Bone marrow aspirate smear.
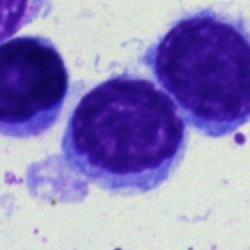 Q: What is the morphological classification of this cell?
A: Lymphocyte.